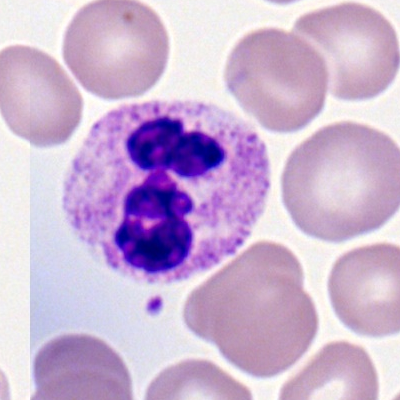

The cell shown is a segmented neutrophil.